Peripheral blood film
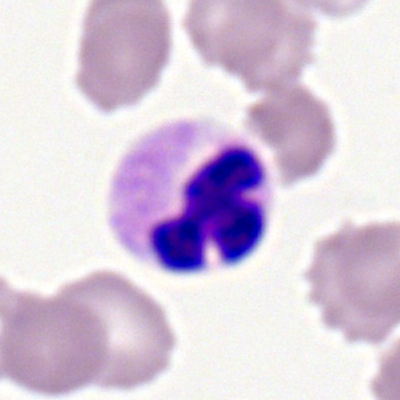Morphology → neutrophil (segmented).